Peripheral blood smear · cell of interest centered in the field · M8 digital microscope (Precipoint), 100× oil immersion
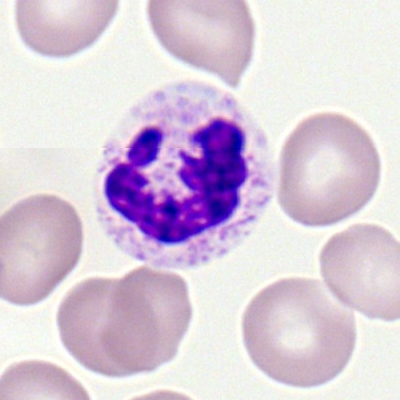Showing a segmented neutrophil.